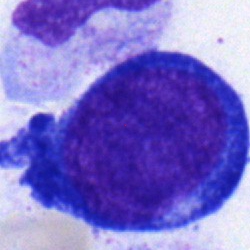
Morphology → pronormoblast.